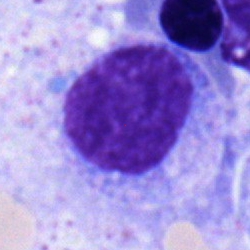 Morphology consistent with a lymphocyte.